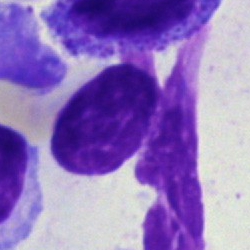Cell — artifact.